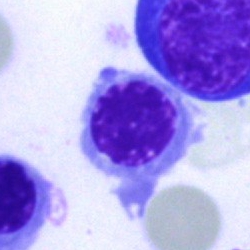Impression → normoblast.